Bone marrow aspirate smear · single-cell crop · 250 by 250 pixels: 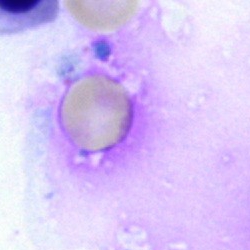
Morphology consistent with an artifact.